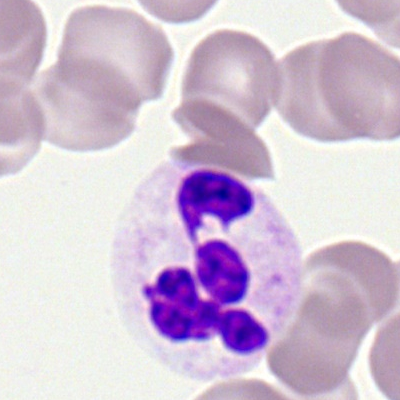
Morphology → neutrophil (segmented).